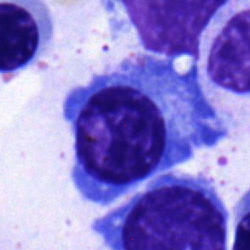
Q: What cell is this?
A: A plasma cell.